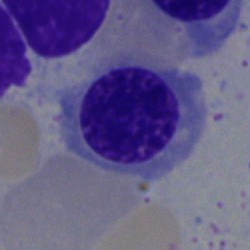
This is a nucleated red cell.